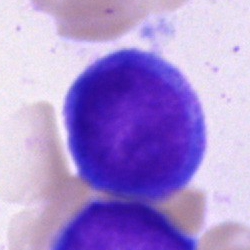

Q: Identify the cell.
A: This is a blast.